Bone marrow aspirate smear.
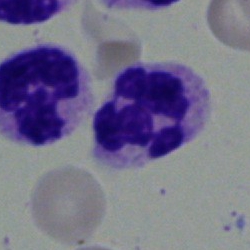 Q: Identify the cell.
A: Segmented neutrophil.